Peripheral blood smear · 100× oil immersion, 14.14 px/µm · field centered on one cell:
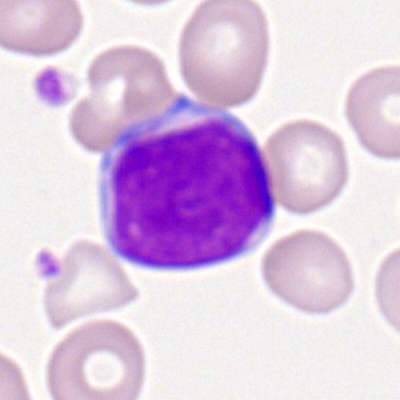Cell = myeloid blast.